Bone marrow aspirate smear · single-cell crop.
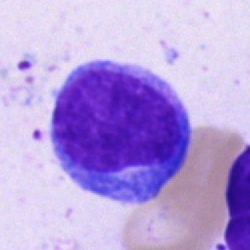Morphological class: blast.